Bone marrow smear · cropped around one cell:
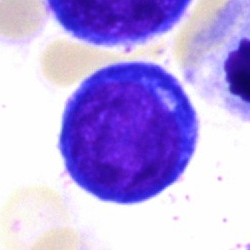Showing a pronormoblast.